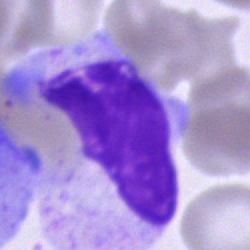
Bone marrow aspirate smear, cell at the center — unidentifiable cell.